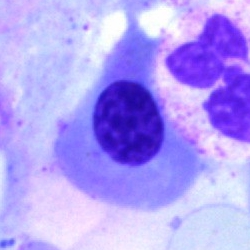

Morphological class = erythroblast.